Bone marrow aspirate smear: 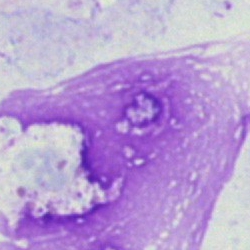Morphology consistent with an artifact.